Single-cell crop; bone marrow aspirate smear.
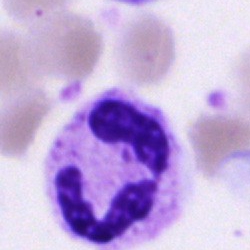

Impression → segmented neutrophil.